Bone marrow aspirate smear.
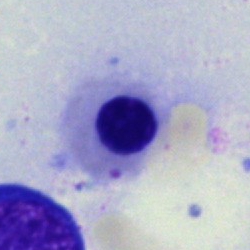Showing a nucleated red blood cell.